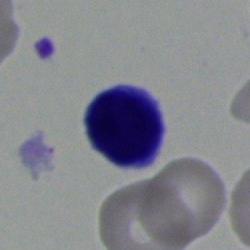
Morphological class = lymphocyte.